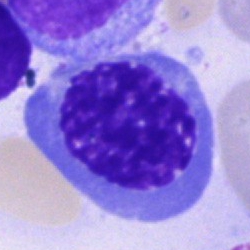Classification: erythroblast.